Bone marrow aspirate smear.
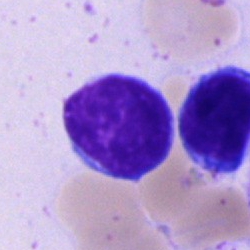
Morphology consistent with a lymphocyte.